Bone marrow aspirate smear
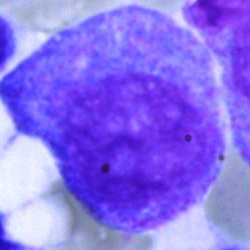 This is a promyelocyte.